Peripheral blood film
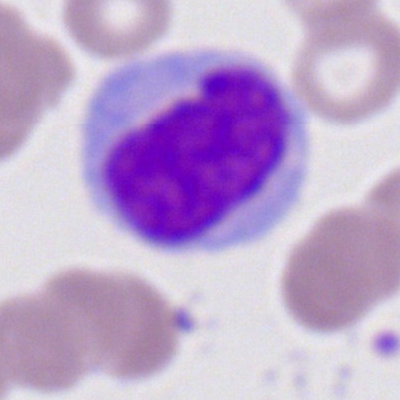

Q: Identify the cell.
A: It is a monocyte.